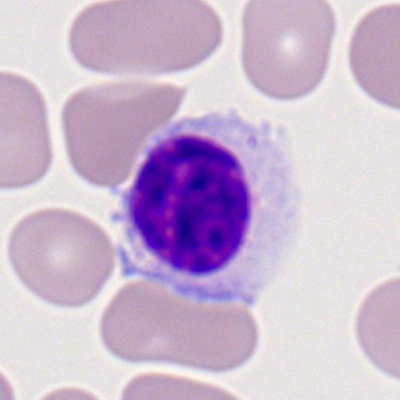Morphology → typical lymphocyte.